250×250; bone marrow smear; brightfield, 40× oil-immersion objective.
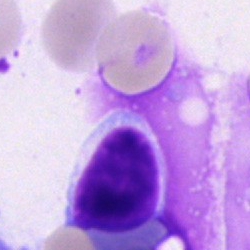 Showing a lymphocyte.